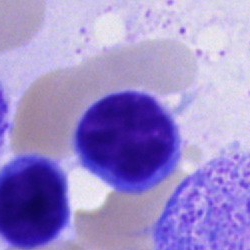 Specimen: bone marrow smear.
Cell type: lymphocyte.
Lineage: lymphoid.